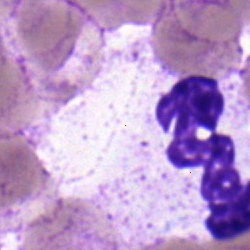

Q: Identify the cell.
A: This is a segmented neutrophil.